40× oil immersion. Bone marrow smear:
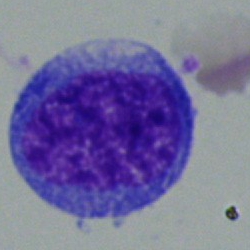 A blast cell.